Bone marrow aspirate smear: 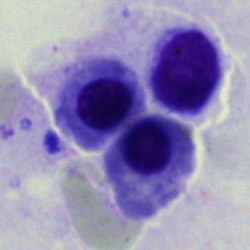
Erythroblast.